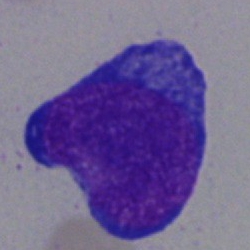Bone marrow smear showing a pronormoblast.